MGG-stained. 40× objective, oil immersion. Bone marrow aspirate smear
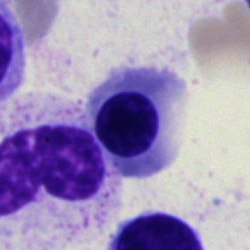This is a normoblast.